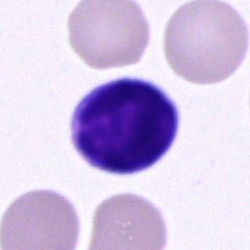
Showing a lymphocyte.